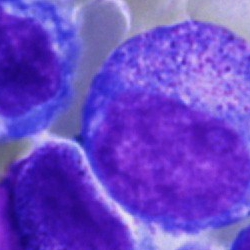 The cell type is progranulocyte.